Bone marrow aspirate smear: 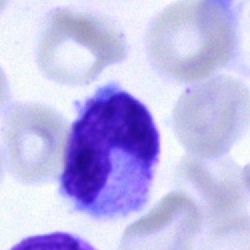Band-form neutrophil.